Bone marrow aspirate smear · Pappenheim-stained.
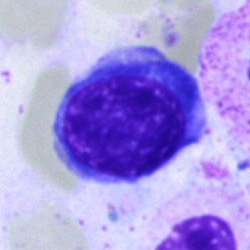 Q: What cell is this?
A: This is a nucleated red blood cell.